Bone marrow smear
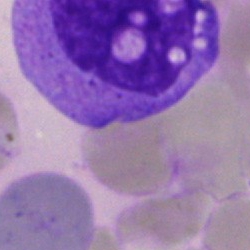 Classification = monocyte.